Bone marrow smear · image size 250×250: 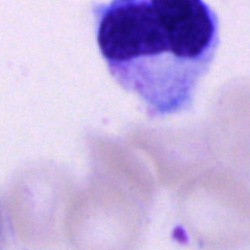
Morphology → unidentifiable cell.